40× oil immersion. Bone marrow aspirate smear.
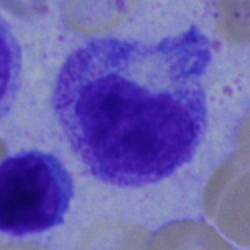Specimen: bone marrow aspirate smear.
Morphological class: myelocyte.
Lineage: myeloid.